Bone marrow aspirate smear:
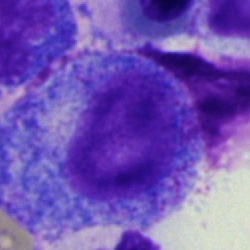
Specimen: bone marrow aspirate smear.
Cell type: promyelocyte.
Lineage: myeloid.